Cell of interest centered in the field. 100× oil immersion. Peripheral blood film:
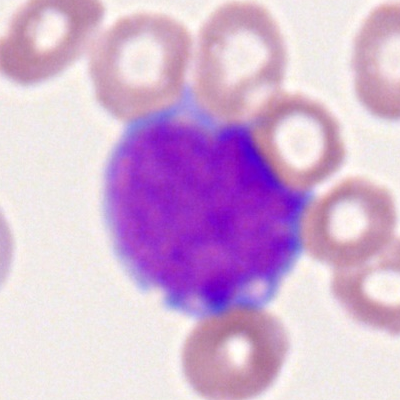Specimen: peripheral blood film.
Classification: myeloid blast.